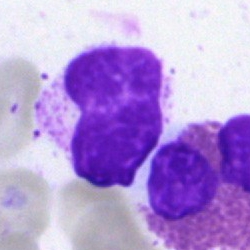

Artefact.